MGG-stained · bone marrow smear.
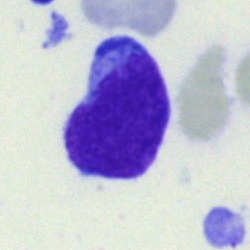

Specimen: bone marrow aspirate smear.
Morphological class: blast cell.